Bone marrow smear.
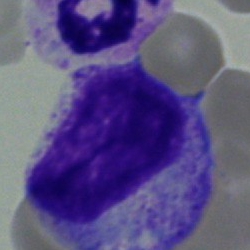Showing a myelocyte.